Bone marrow smear:
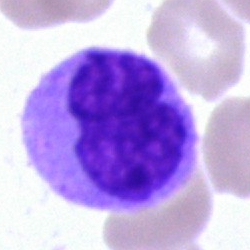 Cell at the center identified as a monocyte.